Bone marrow aspirate smear
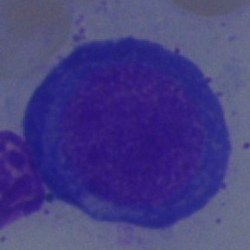
Classification = proerythroblast.